Peripheral blood smear; image size 400×400 — 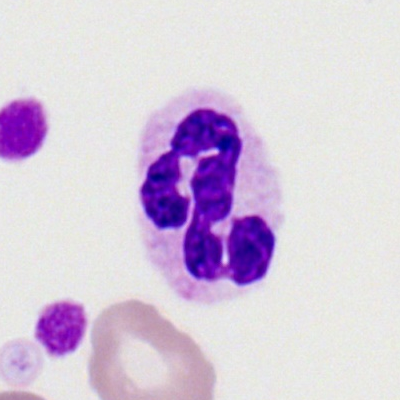 Specimen: peripheral blood film.
Classification: segmented neutrophil.